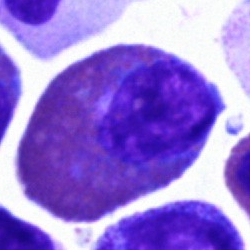This is an eosinophil.